Peripheral blood smear — 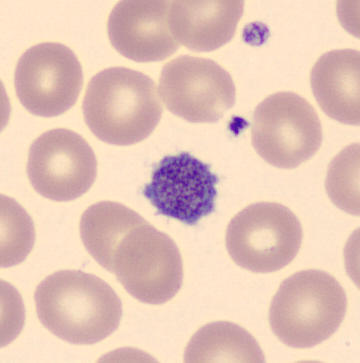 The cell type is platelet (thrombocyte).